Bone marrow aspirate smear: 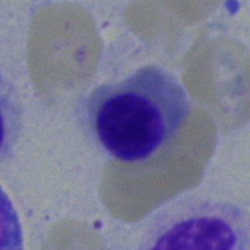
This is a nucleated red cell.